Bone marrow smear.
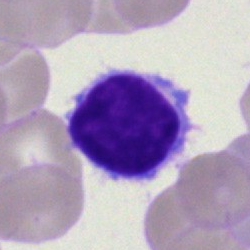 Classification: lymphocyte.